Bone marrow aspirate smear
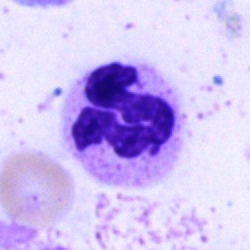 A segmented neutrophil.